Bone marrow smear; image size 250×250.
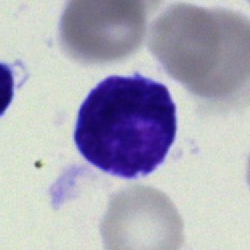

Blast cell.